100× oil immersion, 14.14 px/µm · image size 400×400 · peripheral blood smear:
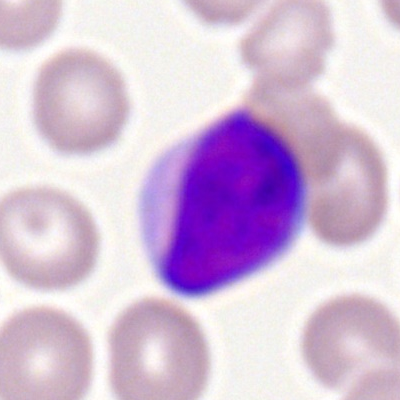 Cell at the center identified as a myeloid blast.